Cell of interest centered in the field; MGG-stained; bone marrow aspirate smear:
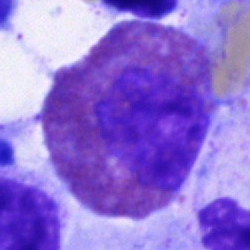 An eosinophil.